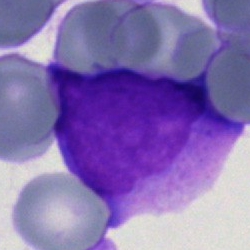
Q: What is shown here?
A: This is a blast.